Bone marrow aspirate smear. 250×250: 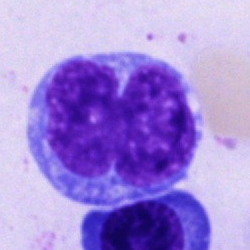

Cell at the center identified as a monocyte.